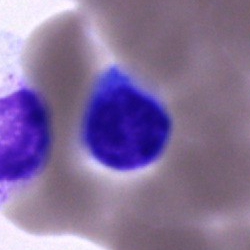

This is a lymphocyte.